250×250 px. May-Grünwald-Giemsa stain. Bone marrow smear.
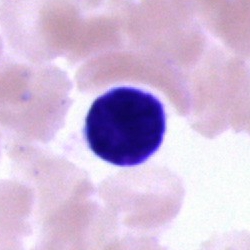

A lymphocyte.